Bone marrow aspirate smear; image size 250×250 — 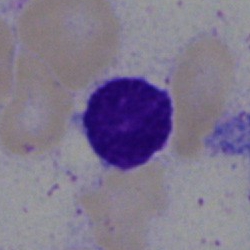

Q: What is shown here?
A: An artefact.